Bone marrow smear; Pappenheim-stained; 40× oil immersion
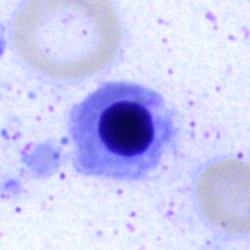

Normoblast.